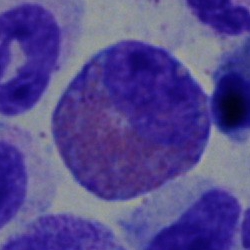 Impression — eosinophilic granulocyte.